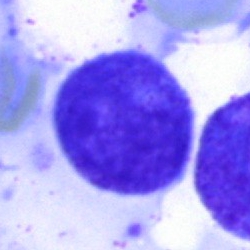

Q: Which cell type is shown here?
A: Band neutrophil.